Brightfield, 40× oil-immersion objective · bone marrow aspirate smear — 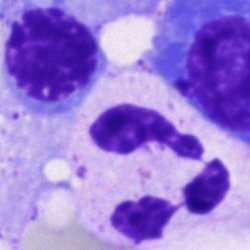 Cell type: polymorphonuclear neutrophil.